100× oil immersion, 14.14 px/µm · peripheral blood smear · cropped around one cell
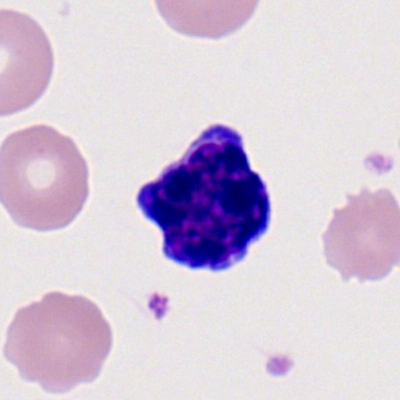

Morphology → typical lymphocyte.